MGG-stained. Bone marrow aspirate smear:
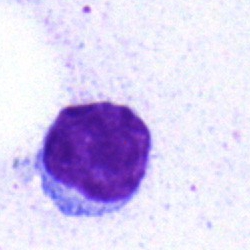
The cell shown is a lymphocyte.